Bone marrow smear:
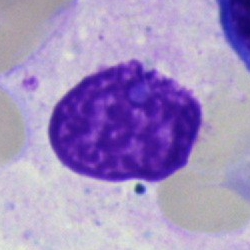

Classification: artefact.